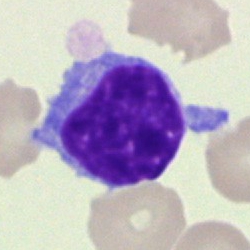

Impression → lymphocyte.